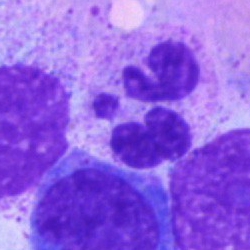 Cell — polymorphonuclear neutrophil.